Bone marrow smear
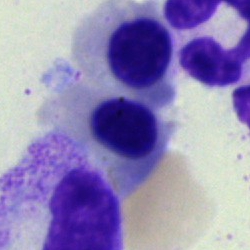
Impression → nucleated red cell.